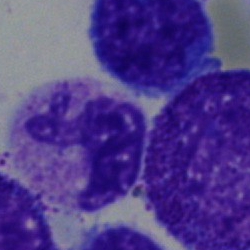
Bone marrow smear showing a neutrophil (segmented).